Bone marrow smear; 40× objective, oil immersion
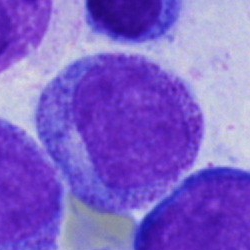

{"cell_type": "promyelocyte", "lineage": "myeloid"}